Bone marrow aspirate smear; cell of interest centered in the field
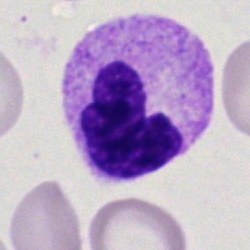
This is a polymorphonuclear neutrophil.